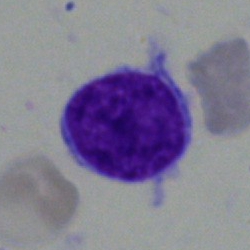
Impression → lymphocyte.